Bone marrow aspirate smear:
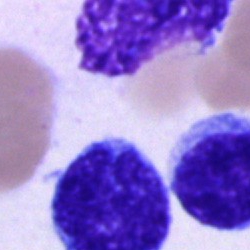

Specimen: bone marrow smear.
Classification: promyelocyte.
Lineage: myeloid.